Bone marrow smear:
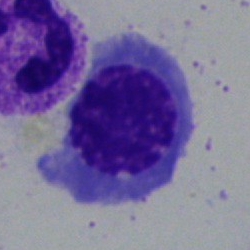Morphology consistent with an erythroblast.